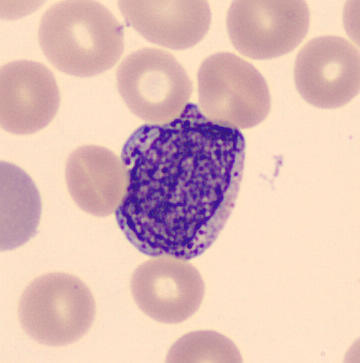 Morphology — myelocyte.

Preparation: Peripheral blood film; single-cell crop.